Bone marrow smear.
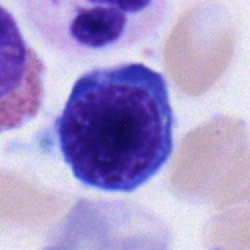

Q: Which cell type is shown here?
A: Normoblast.